May-Grünwald-Giemsa/Pappenheim stain · cell of interest centered in the field · bone marrow smear.
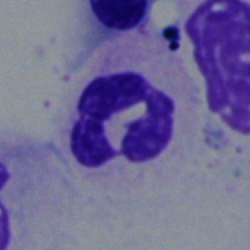Impression → segmented neutrophil.